Peripheral blood smear; Romanowsky-type stain — 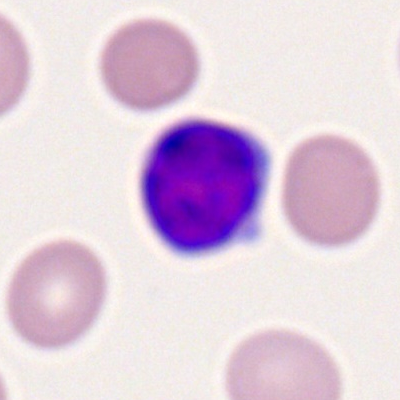 {"cell_type": "typical lymphocyte", "lineage": "lymphoid"}